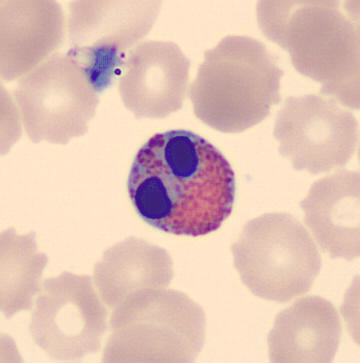

Morphology → eosinophilic granulocyte.

360×363 px · peripheral blood film.